Peripheral blood film:
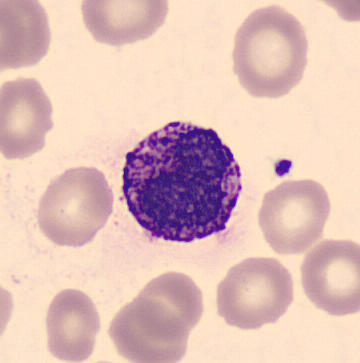

Showing a basophil.